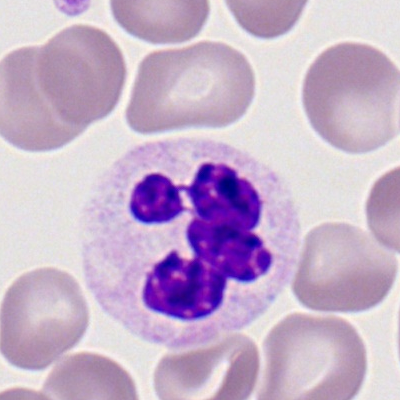

Cell — polymorphonuclear neutrophil.